Bone marrow aspirate smear: 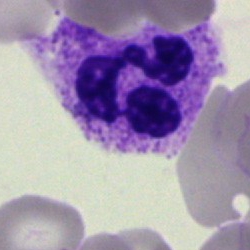

Morphological class = neutrophil (segmented).